Bone marrow aspirate smear
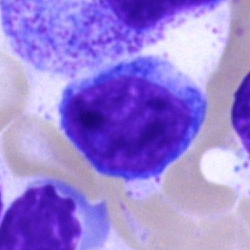A plasmacyte.